Bone marrow aspirate smear.
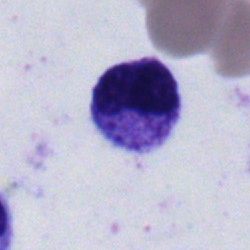A metamyelocyte.